Bone marrow smear — 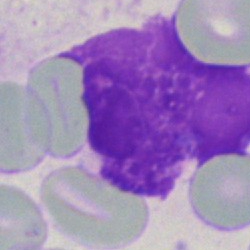Classification: artifact.